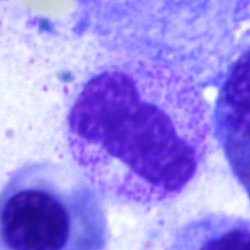

The classification is neutrophil (band).